Bone marrow aspirate smear.
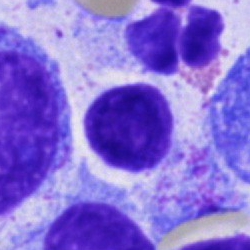 Showing an unidentifiable cell.